Peripheral blood film: 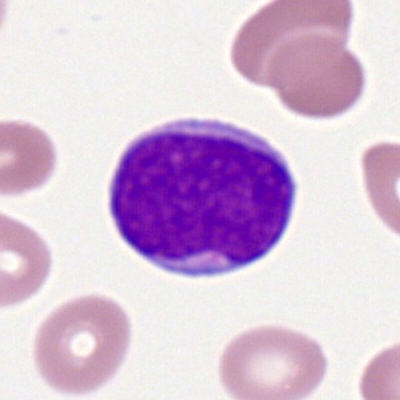 Specimen: peripheral blood smear.
Cell type: myeloid blast.
Lineage: myeloid.